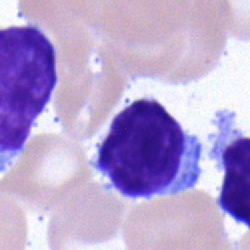

Morphology consistent with a lymphocyte.